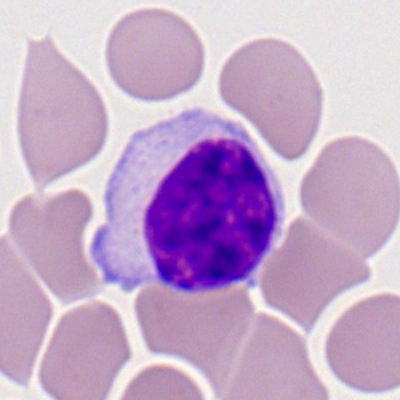Impression — typical lymphocyte.